Peripheral blood film.
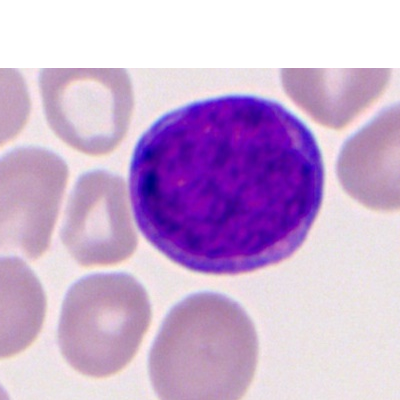Cell at the center identified as a myeloid blast.